Bone marrow smear; cropped around one cell:
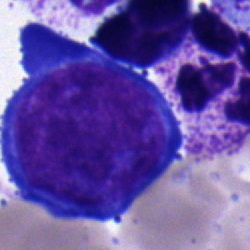
Cell at the center identified as a proerythroblast.